Bone marrow smear: 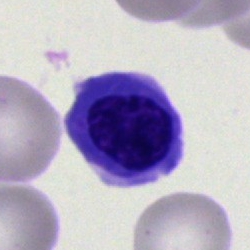

Morphology → nucleated red blood cell.